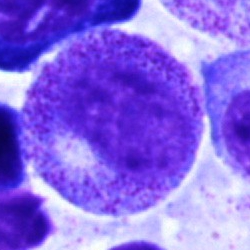

Specimen: bone marrow smear.
Classification: promyelocyte.